Bone marrow aspirate smear — 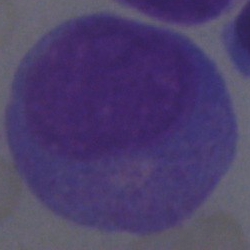Cell at the center identified as a progranulocyte.